Bone marrow aspirate smear — 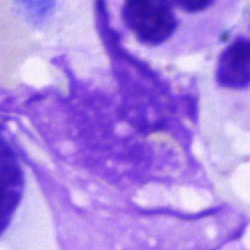Q: What is shown here?
A: An artifact.